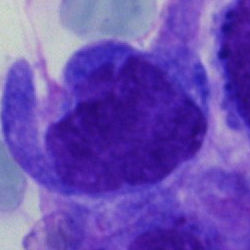 Cell: blast.